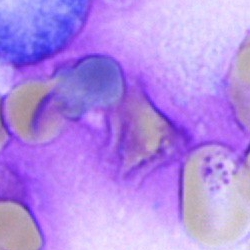{"cell_type": "artifact"}